250×250. May-Grünwald-Giemsa stain. Bone marrow smear: 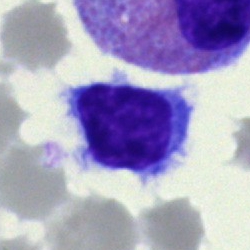

The cell type is lymphocyte.